Image size 250×250 · 40× oil immersion · bone marrow smear.
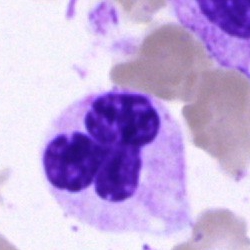
Morphological class — segmented neutrophil.